Bone marrow smear. Single-cell crop. 250 by 250 pixels — 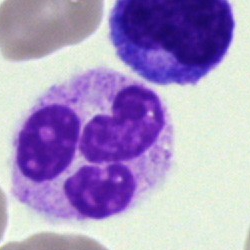 Specimen: bone marrow smear.
Cell: segmented neutrophil.
Lineage: myeloid.